Bone marrow smear; cropped around one cell
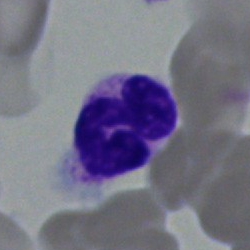Specimen: bone marrow aspirate smear.
Cell: polymorphonuclear neutrophil.